Brightfield, 40× oil-immersion objective. Bone marrow smear: 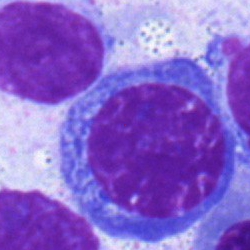

Morphology — nucleated red cell.